Bone marrow smear · single-cell crop · May-Grünwald-Giemsa/Pappenheim stain.
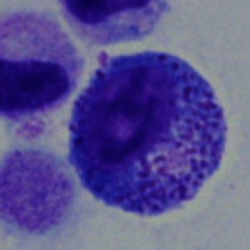
A promyelocyte.